250×250 · bone marrow smear: 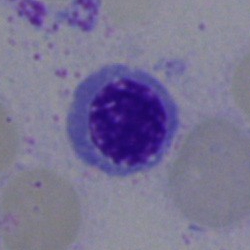Cell type — normoblast.